40× objective, oil immersion. 250 by 250 pixels. Bone marrow aspirate smear:
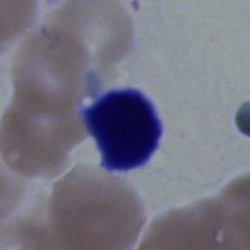 This is a lymphocyte.